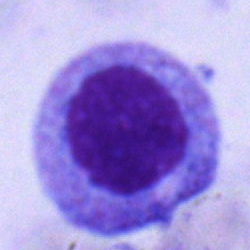 Single-cell crop from a bone marrow smear: myelocyte.